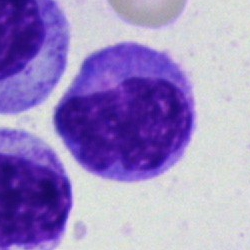Cell — monocyte.